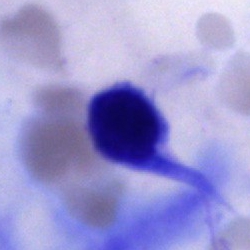

An artefact.